Cell of interest centered in the field. Image size 250×250. Bone marrow aspirate smear
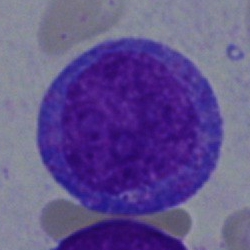The classification is progranulocyte.